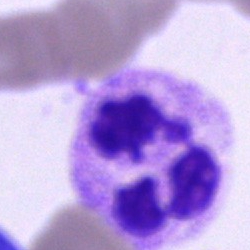
{"cell_type": "segmented neutrophil", "lineage": "myeloid"}